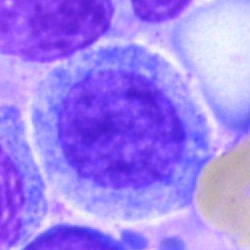 Q: What is shown here?
A: Progranulocyte.